Brightfield, 40× oil-immersion objective. Bone marrow aspirate smear — 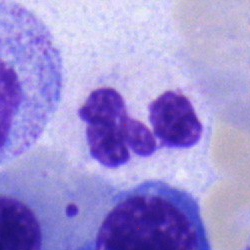
Classification: segmented neutrophil.